Peripheral blood smear:
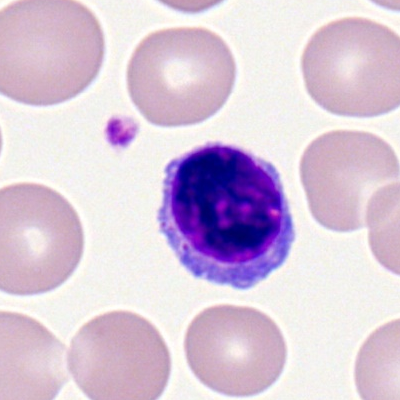 The cell shown is a typical lymphocyte.